250 by 250 pixels · bone marrow aspirate smear · May-Grünwald-Giemsa stain: 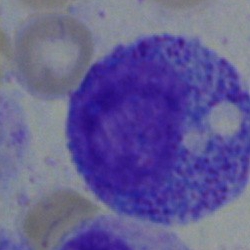

Q: What cell is this?
A: A progranulocyte.